Romanowsky-type stain; 400×400 px; peripheral blood smear
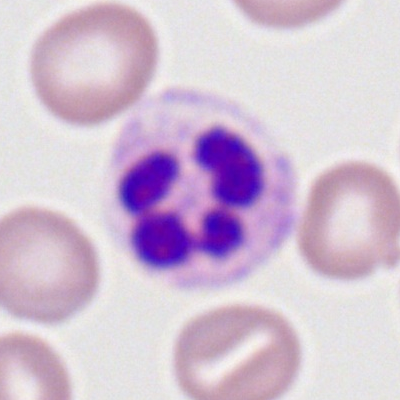
Q: What is shown here?
A: A polymorphonuclear neutrophil.